Peripheral blood film
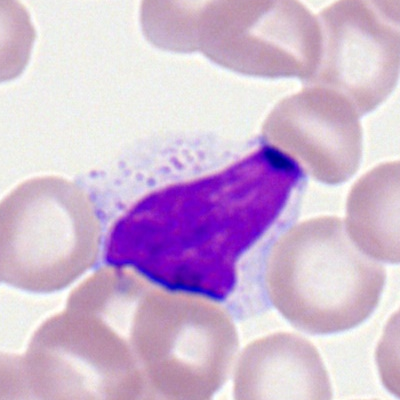
Q: Which cell type is shown here?
A: It is a typical lymphocyte.